250×250 px; bone marrow aspirate smear; 40× oil immersion: 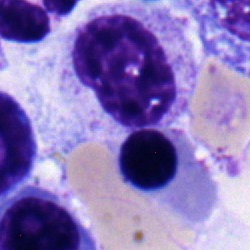 {"cell_type": "metamyelocyte", "lineage": "myeloid"}